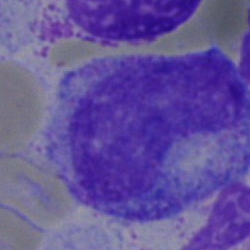

The cell shown is a metamyelocyte.